Bone marrow smear: 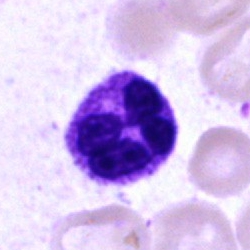

Morphology — polymorphonuclear neutrophil.